Bone marrow smear:
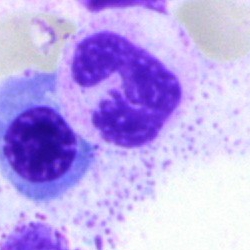 Morphological class = segmented neutrophil.